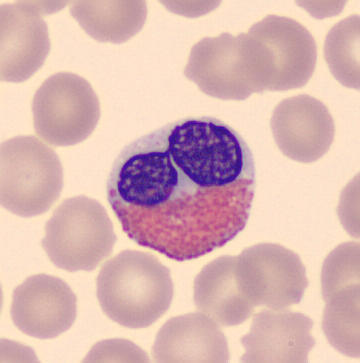

Morphology consistent with an eosinophil.

Acquisition: Peripheral blood smear.